Bone marrow aspirate smear. 40× objective, oil immersion:
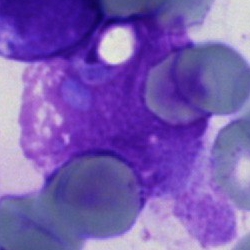The cell shown is an artifact.